Bone marrow aspirate smear · single-cell crop: 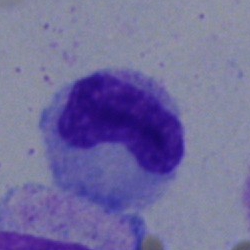
Classification — metamyelocyte.